Bone marrow aspirate smear; single-cell crop; MGG-stained.
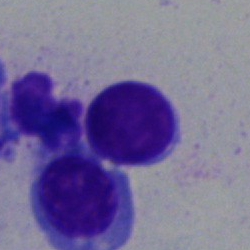

Cell: lymphocyte.